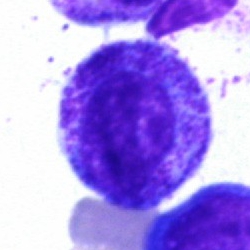
Cell: progranulocyte.